Brightfield microscopy, 40× oil immersion. Bone marrow smear.
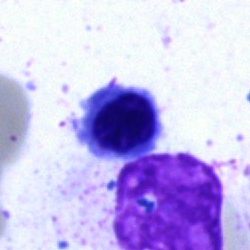

Cell — nucleated red blood cell.